100× objective, oil immersion · 400 by 400 pixels · peripheral blood smear.
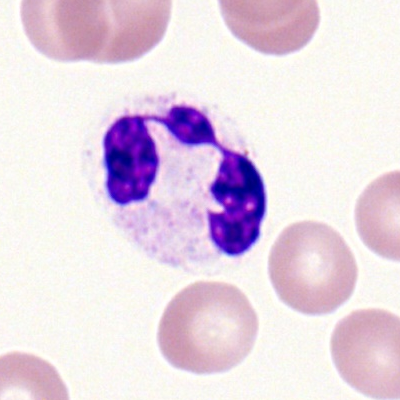The cell is neutrophil (segmented).